MGG-stained · field centered on one cell · bone marrow aspirate smear: 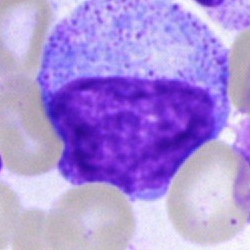 Showing a progranulocyte.